Brightfield, 40× oil-immersion objective · bone marrow smear · field centered on one cell:
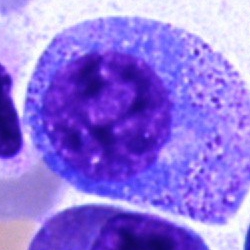 Cell = promyelocyte.